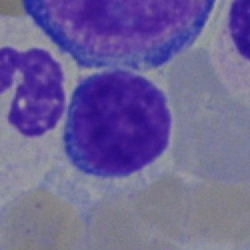The classification is lymphocyte.